Bone marrow smear: 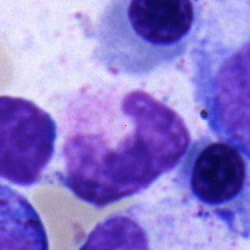
Classification: band neutrophil.